Bone marrow aspirate smear; brightfield, 40× oil-immersion objective; 250×250:
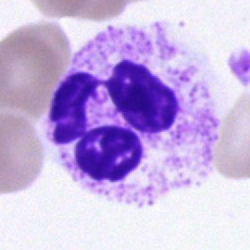
Q: What cell is this?
A: A segmented neutrophil.